Bone marrow aspirate smear · May-Grünwald-Giemsa stain.
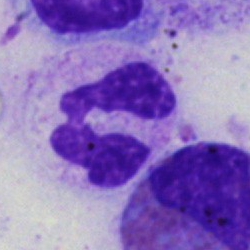This is a segmented neutrophil.